250×250 px · bone marrow aspirate smear — 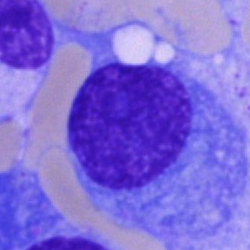 Showing a plasmacyte.